250×250 px; bone marrow smear: 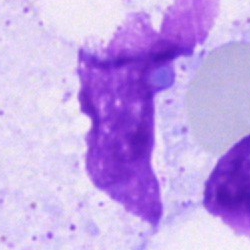 Specimen: bone marrow aspirate smear.
Morphological class: artefact.